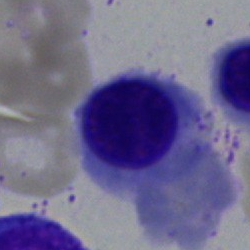

Impression — normoblast.